May-Grünwald-Giemsa stain · bone marrow aspirate smear
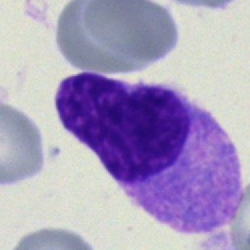Morphological class — monocyte.